250 by 250 pixels; bone marrow smear.
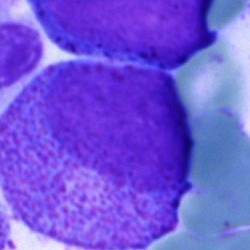Specimen: bone marrow smear.
Cell: myelocyte.
Lineage: myeloid.